Bone marrow aspirate smear — 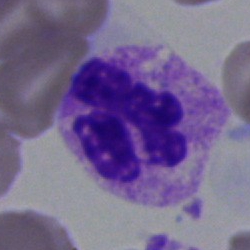Polymorphonuclear neutrophil.